40× objective, oil immersion. Bone marrow smear. MGG-stained:
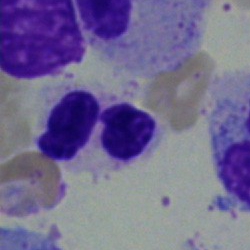 Cell type: segmented neutrophil.